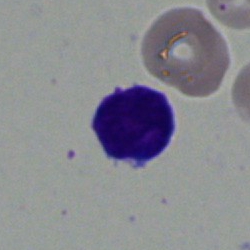

Cell: lymphocyte.